Bone marrow smear. MGG-stained. 250 by 250 pixels:
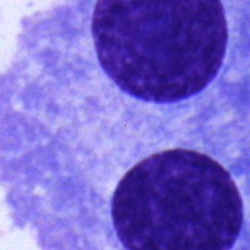 A plasmacyte.